Bone marrow aspirate smear; May-Grünwald-Giemsa/Pappenheim stain:
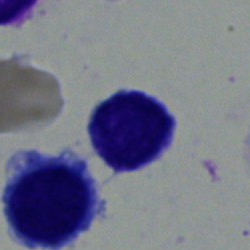Specimen: bone marrow smear.
Classification: lymphocyte.
Lineage: lymphoid.